Bone marrow smear:
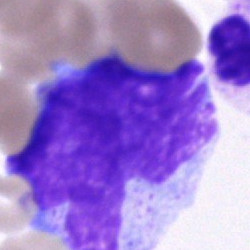 Q: Identify the cell.
A: This is an unidentifiable cell.